250×250. Bone marrow aspirate smear. Field centered on one cell
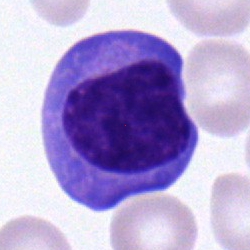 {"cell_type": "promyelocyte"}